Bone marrow smear · 40× oil immersion: 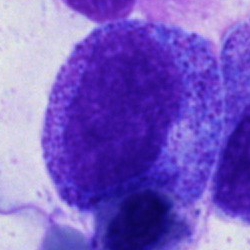 Specimen: bone marrow smear.
Classification: promyelocyte.
Lineage: myeloid.